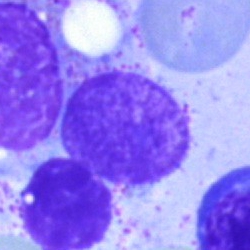 The cell shown is an artifact.